Bone marrow aspirate smear · image size 250×250 — 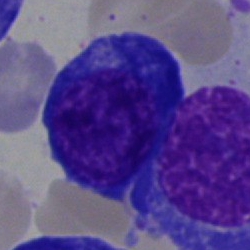

The morphological class is nucleated red cell.